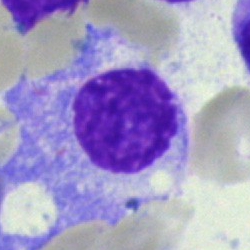Specimen: bone marrow aspirate smear.
Classification: plasmacyte.